Bone marrow smear.
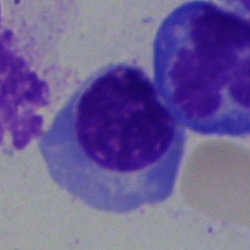Morphology → erythroblast.